Bone marrow aspirate smear: 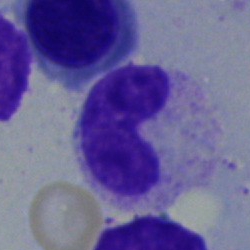This is a neutrophil (band).